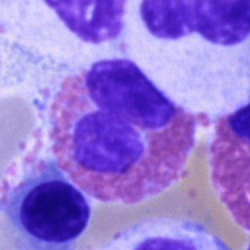
Morphological class — eosinophilic granulocyte.